Bone marrow smear; 250×250 px.
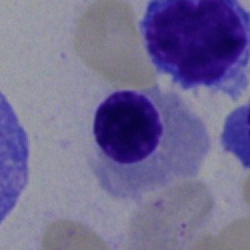 Q: What is the morphological classification of this cell?
A: A nucleated red cell.